Peripheral blood film: 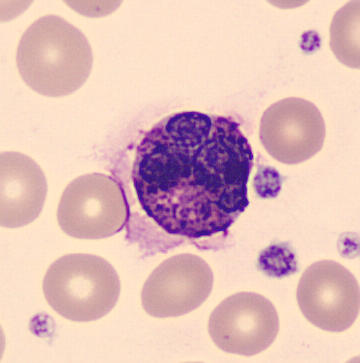The cell shown is a basophil.